Bone marrow smear; 250 by 250 pixels — 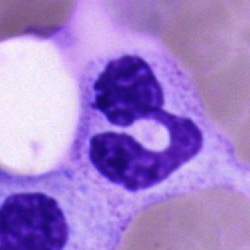

Cell at the center identified as a neutrophil (segmented).